Bone marrow aspirate smear — 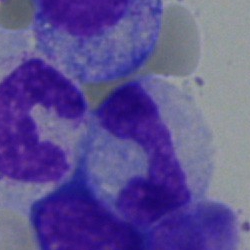Classification — stab cell.